Bone marrow smear — 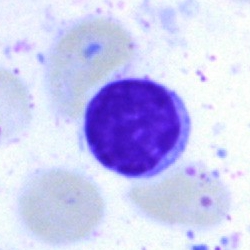Cell type = lymphocyte.